Brightfield, 40× oil-immersion objective · bone marrow aspirate smear
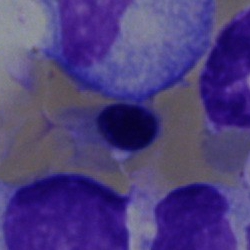Nucleated red cell.